May-Grünwald-Giemsa stain. Bone marrow smear
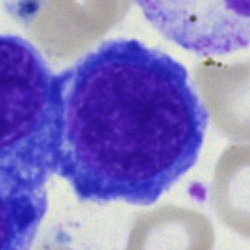
Normoblast.